Bone marrow aspirate smear · May-Grünwald-Giemsa stain
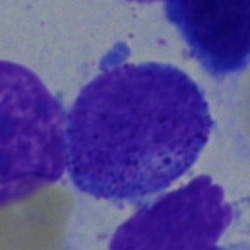
The classification is promyelocyte.